Bone marrow smear:
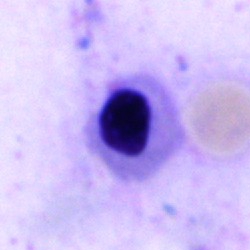 Morphological class = erythroblast.